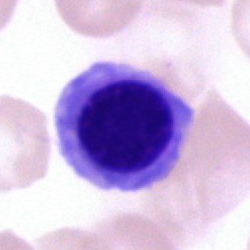

Classification = nucleated red blood cell.